40× oil immersion · image size 250×250 · bone marrow smear.
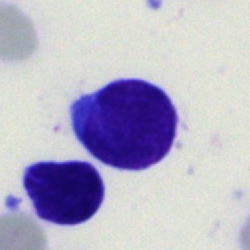Lymphocyte.